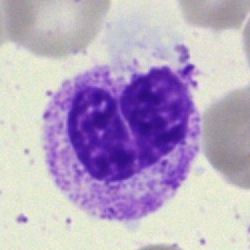
The cell type is neutrophil (band).